Bone marrow smear:
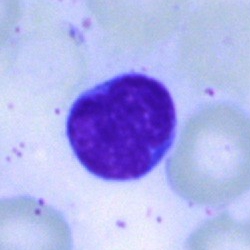
The cell type is lymphocyte.